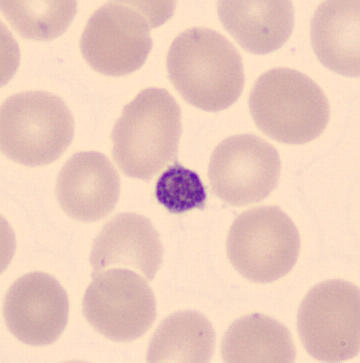The cell type is platelet (thrombocyte). Image: 360×363. MGG-stained. Peripheral blood smear.